May-Grünwald-Giemsa stain · bone marrow aspirate smear · 250×250.
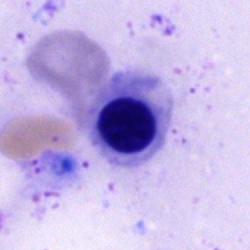Q: Identify the cell.
A: This is an erythroblast.